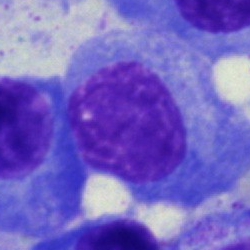
Q: What is shown here?
A: A plasmacyte.